Bone marrow smear
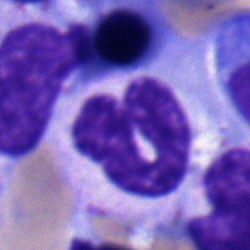Cell: band-form neutrophil.